Bone marrow aspirate smear:
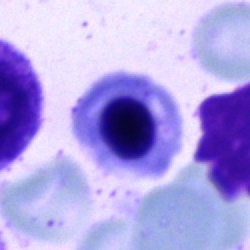
Showing a nucleated red blood cell.